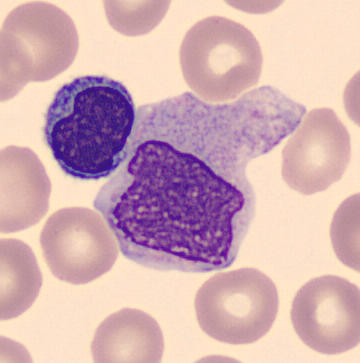

Specimen: peripheral blood smear.
Classification: monocyte.